Bone marrow aspirate smear · cell of interest centered in the field: 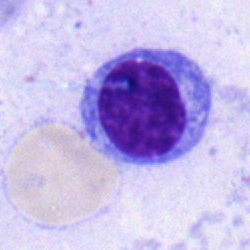 Morphology → lymphocyte.